Brightfield microscopy, 40× oil immersion; bone marrow smear.
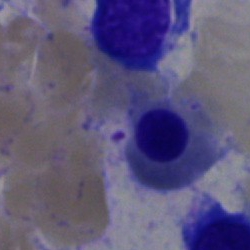

Q: Which cell type is shown here?
A: Nucleated red cell.